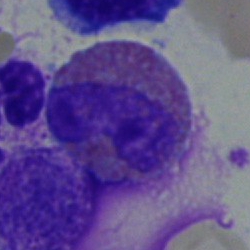 Classification = eosinophil.